Bone marrow smear: 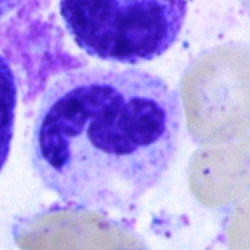 Showing a polymorphonuclear neutrophil.